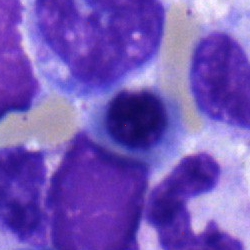
Specimen: bone marrow smear.
Cell type: nucleated red cell.